Bone marrow smear — 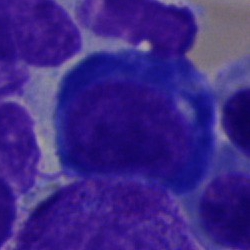

Showing a nucleated red blood cell.